Bone marrow smear; field centered on one cell; 250×250.
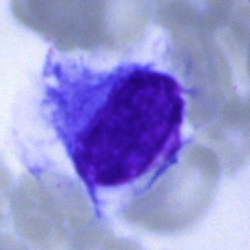 Showing a hairy cell.